Bone marrow smear · May-Grünwald-Giemsa/Pappenheim stain
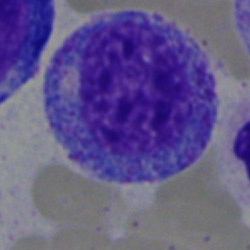The classification is promyelocyte.